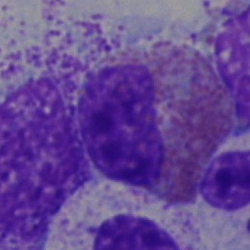Eosinophilic granulocyte.